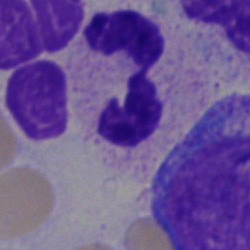

{"cell_type": "segmented neutrophil", "lineage": "myeloid"}